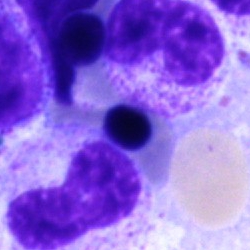Q: Identify the cell.
A: A band neutrophil.